Bone marrow smear: 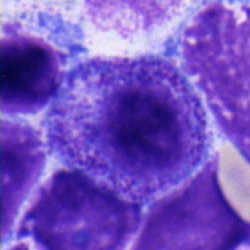

Myelocyte.